Bone marrow aspirate smear:
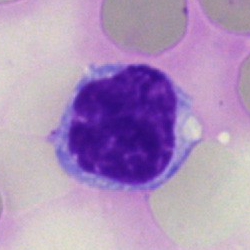 Cell at the center identified as a lymphocyte.